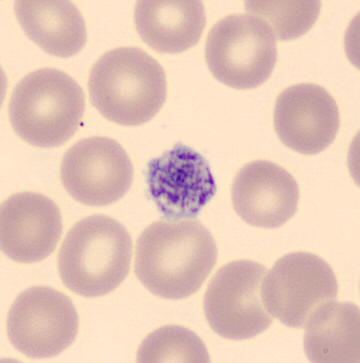Platelet (thrombocyte). Image: Peripheral blood smear.